Bone marrow aspirate smear — 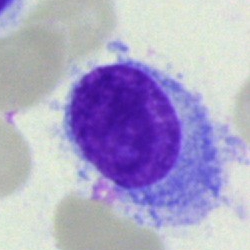
Q: What type of cell is this?
A: This is a hairy cell.